40× oil immersion; bone marrow smear; May-Grünwald-Giemsa stain
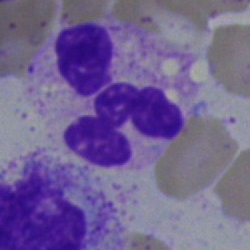 Q: What is shown here?
A: It is a neutrophil (segmented).